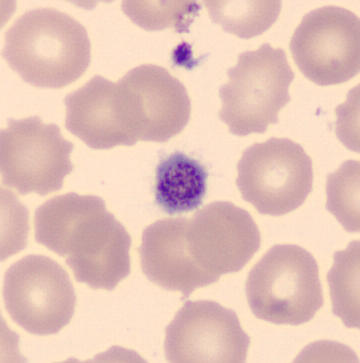

Preparation: CellaVision DM96. Peripheral blood film.
Classification = platelet (thrombocyte).